Bone marrow aspirate smear: 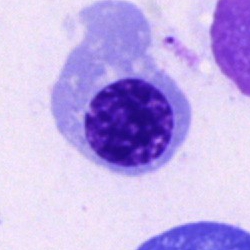

The morphological class is nucleated red cell.